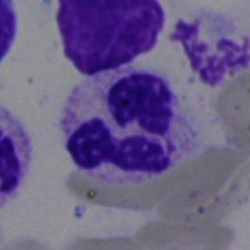
Q: What type of cell is this?
A: It is a segmented neutrophil.